Bone marrow smear. 40× oil immersion
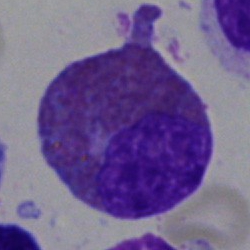 Eosinophil.